Bone marrow aspirate smear: 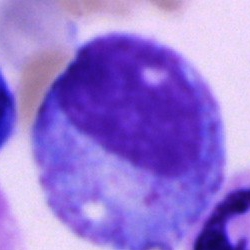The cell shown is a promyelocyte.